Bone marrow aspirate smear: 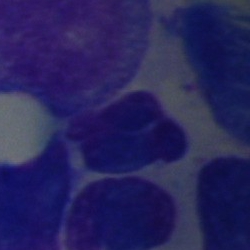
Cell = artefact.